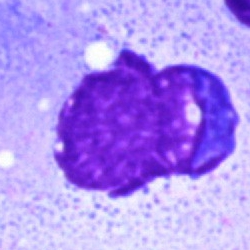

Artefact.